Bone marrow smear — 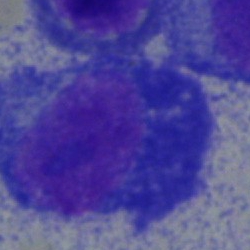Morphology consistent with a plasma cell.